Bone marrow smear.
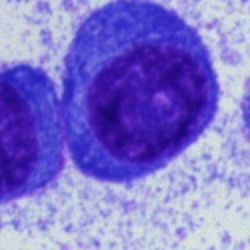
Morphological class — plasmacyte.